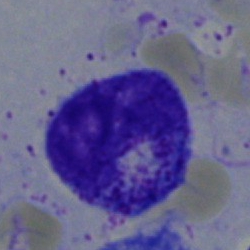
Showing a myelocyte.